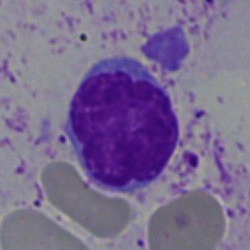A lymphocyte on a bone marrow smear.